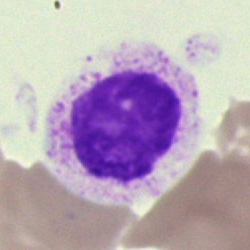This is an unidentifiable cell.